Bone marrow aspirate smear — 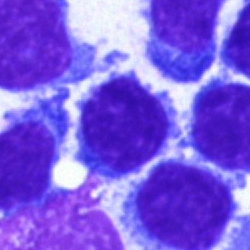
Q: What type of cell is this?
A: It is a lymphocyte.